Image size 250×250; brightfield, 40× oil-immersion objective; bone marrow aspirate smear — 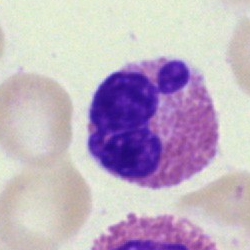Specimen: bone marrow smear.
Cell type: eosinophil.
Lineage: myeloid.